Bone marrow aspirate smear:
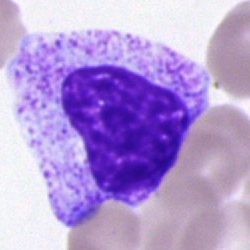
Morphological class: myelocyte.